250 by 250 pixels. Bone marrow smear.
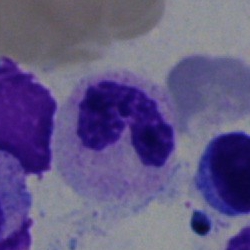 Morphology — polymorphonuclear neutrophil.